Image size 250×250; bone marrow aspirate smear; MGG-stained: 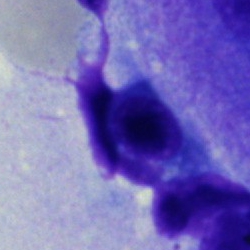
Specimen: bone marrow aspirate smear.
Morphological class: artefact.